Bone marrow smear. May-Grünwald-Giemsa/Pappenheim stain: 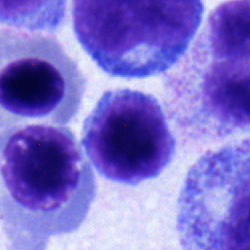
Cell = lymphocyte.